Bone marrow aspirate smear · Pappenheim-stained · single-cell crop: 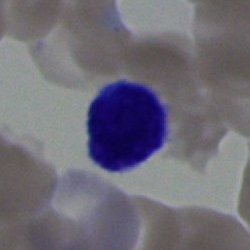Cell type — lymphocyte.